Bone marrow smear.
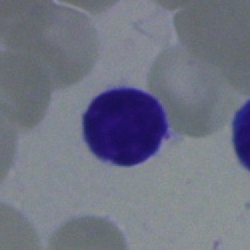
Classification: lymphocyte.